Bone marrow smear: 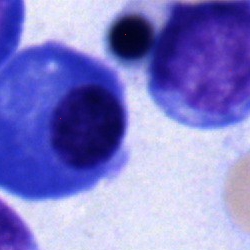Showing an erythroblast.